Single-cell crop · bone marrow smear.
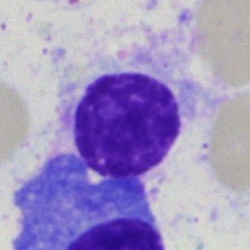 Impression — artifact.